Bone marrow smear: 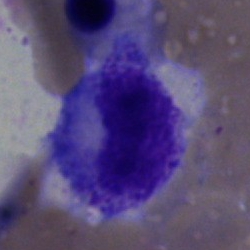 Morphological class: progranulocyte.